Bone marrow aspirate smear · cell of interest centered in the field — 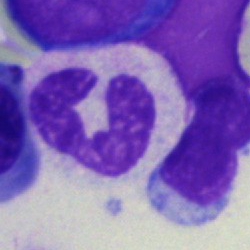

Morphology → polymorphonuclear neutrophil.